Bone marrow smear; 40× objective, oil immersion.
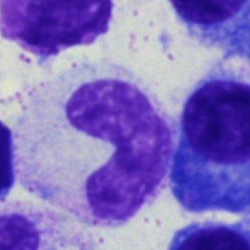 Morphology — stab cell.